Bone marrow aspirate smear
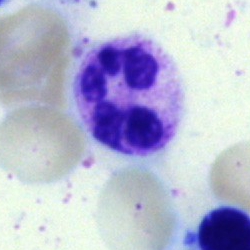
The cell shown is a neutrophil (segmented).